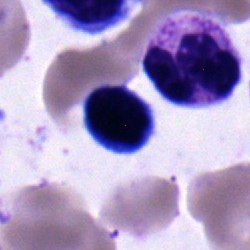
The cell type is lymphocyte.